May-Grünwald-Giemsa stain; bone marrow smear; 40× objective, oil immersion: 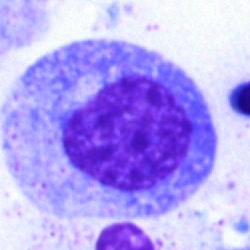

Specimen: bone marrow aspirate smear.
Morphological class: promyelocyte.
Lineage: myeloid.